Bone marrow aspirate smear · 40× oil immersion — 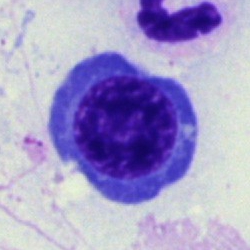

Classification — erythroblast.